Bone marrow smear: 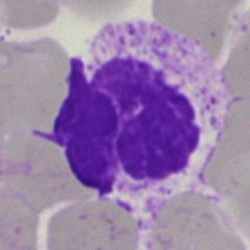 {"cell_type": "artefact"}